Bone marrow aspirate smear · cell of interest centered in the field — 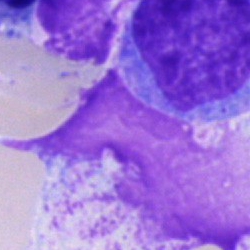
Q: What is shown here?
A: Artifact.